Cell of interest centered in the field · bone marrow smear: 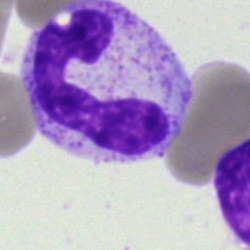Q: What type of cell is this?
A: Neutrophil (segmented).